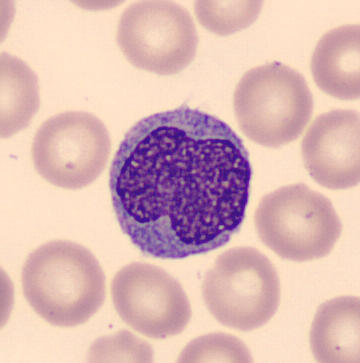Image size 360×363; peripheral blood smear; imaged on a CellaVision DM96 analyser.

A monocyte.